Bone marrow smear — 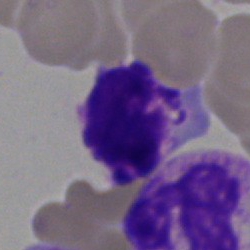

Cell at the center identified as an artefact.